Bone marrow smear — 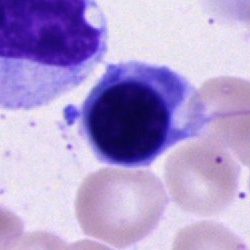Cell: normoblast.